Bone marrow smear — 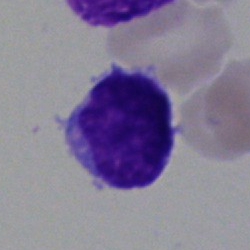Q: Identify the cell.
A: A lymphocyte.